Peripheral blood film — 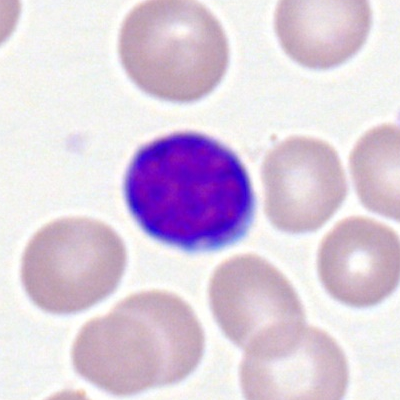

The cell shown is a typical lymphocyte.